May-Grünwald-Giemsa stain; single-cell crop; bone marrow smear — 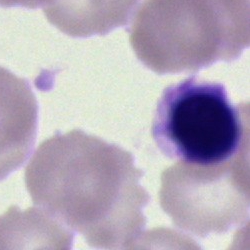Morphology → artefact.